Bone marrow smear; single-cell crop.
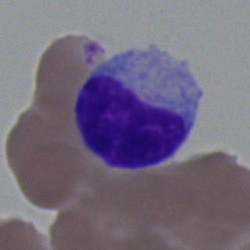Q: What is the morphological classification of this cell?
A: Lymphocyte.